Bone marrow aspirate smear — 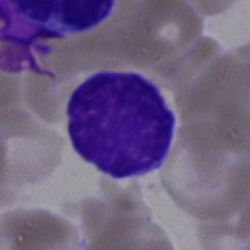
Q: What type of cell is this?
A: Lymphocyte.